Pappenheim-stained · bone marrow smear — 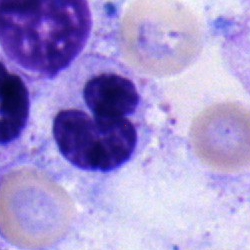
Cell — band neutrophil.